Bone marrow smear
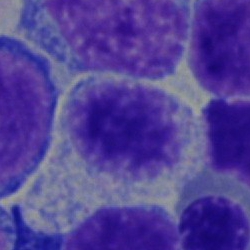
Q: Identify the cell.
A: A myelocyte.